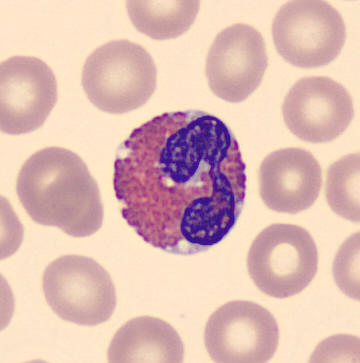
Preparation: Peripheral blood film.
Q: Which cell type is shown here?
A: It is an eosinophilic granulocyte.